Bone marrow aspirate smear — 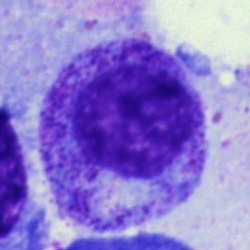 Impression → progranulocyte.